Bone marrow aspirate smear:
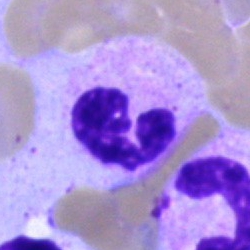 Q: What is the morphological classification of this cell?
A: This is a polymorphonuclear neutrophil.